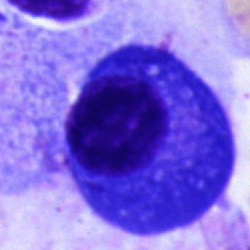

Classification: plasma cell.